Bone marrow smear · cell of interest centered in the field · brightfield microscopy, 40× oil immersion
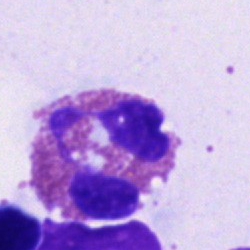 Eosinophil.